Bone marrow aspirate smear · 40× oil immersion.
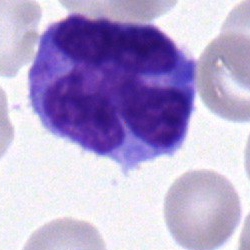 Cell: monocyte.